Bone marrow smear; cell of interest centered in the field; image size 250×250:
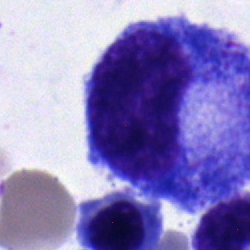
The cell shown is a progranulocyte.